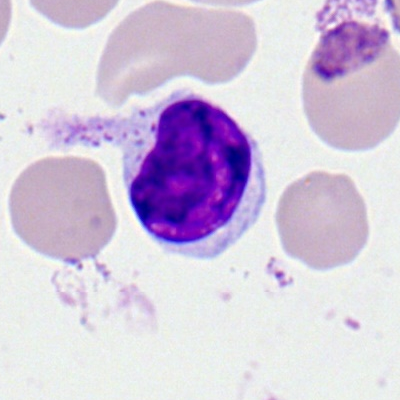
A lymphocyte on a peripheral blood smear.